40× oil immersion; bone marrow aspirate smear.
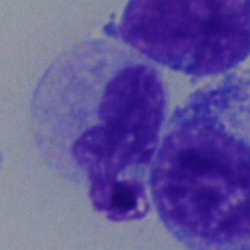

Showing a stab cell.